Bone marrow smear · 40× oil immersion: 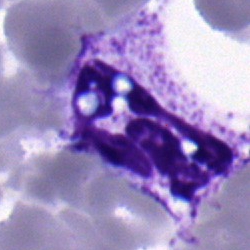 {"cell_type": "neutrophil (segmented)"}